Bone marrow smear · Pappenheim-stained · cropped around one cell: 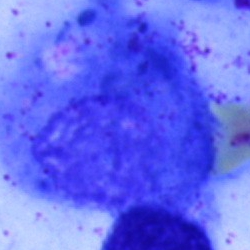

The cell shown is an artefact.